Bone marrow smear.
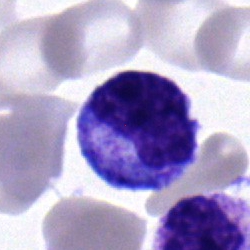The cell is metamyelocyte.